Bone marrow aspirate smear; cell of interest centered in the field: 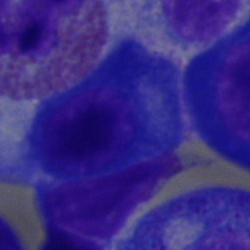Plasmacyte.